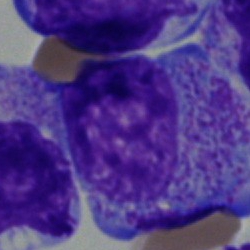
Impression → progranulocyte.